Bone marrow aspirate smear; May-Grünwald-Giemsa/Pappenheim stain:
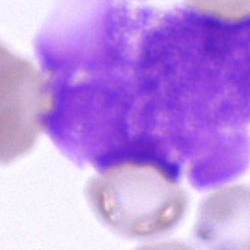
Morphology consistent with an artefact.